Peripheral blood smear · 400×400 · cell of interest centered in the field: 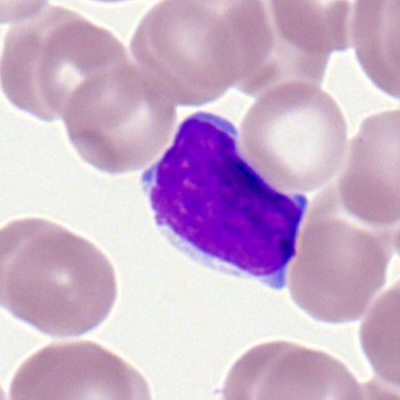
The cell shown is a lymphocyte.